Bone marrow aspirate smear; brightfield microscopy, 40× oil immersion; single-cell crop.
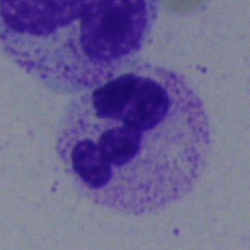The morphological class is neutrophil (segmented).